Peripheral blood smear — 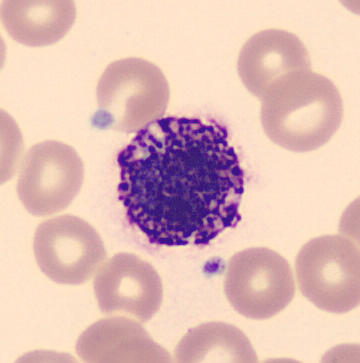

Specimen: peripheral blood smear.
Cell: basophil.
Lineage: myeloid.